MGG-stained; bone marrow smear.
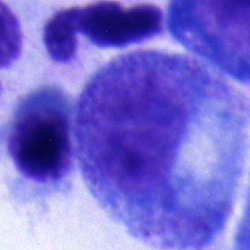
Specimen: bone marrow smear.
Cell type: promyelocyte.